Bone marrow smear. 40× objective, oil immersion. 250 by 250 pixels: 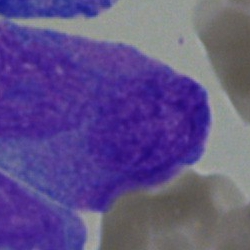

Q: What cell is this?
A: Blast cell.